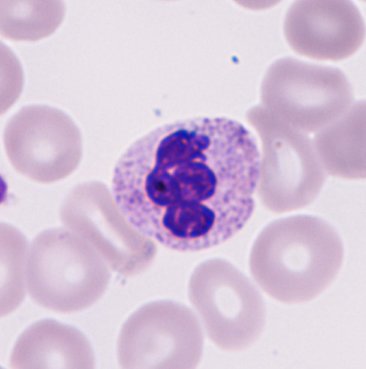 The cell shown is a neutrophilic granulocyte.

Peripheral blood smear.